Peripheral blood film
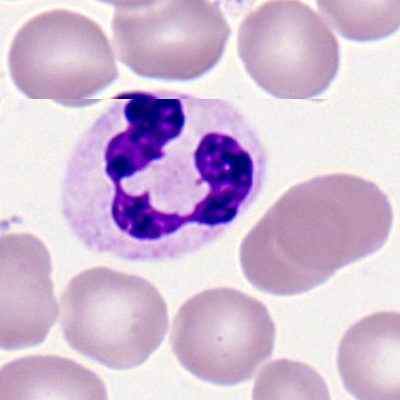A polymorphonuclear neutrophil.